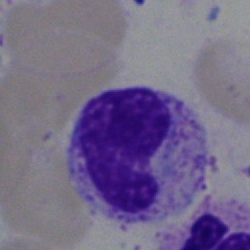
Single-cell crop from a bone marrow smear: band neutrophil.